Bone marrow aspirate smear — 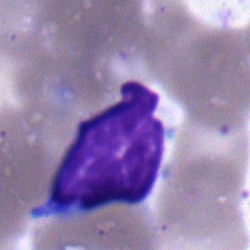 Cell — lymphocyte.